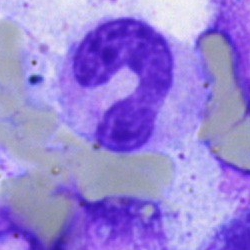Impression — stab cell.